Bone marrow smear — 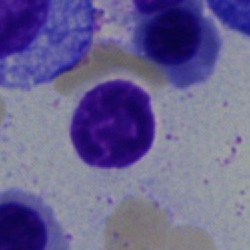Morphological class = lymphocyte.